Bone marrow smear: 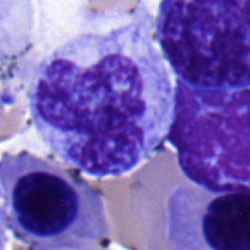
Morphology → polymorphonuclear neutrophil.